Bone marrow aspirate smear.
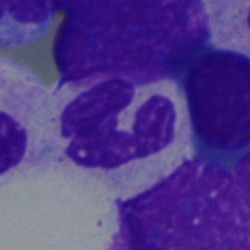Specimen: bone marrow smear.
Morphological class: stab cell.